Peripheral blood film
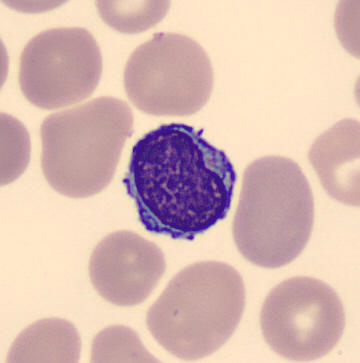

Q: What type of cell is this?
A: A lymphocyte.